Bone marrow smear — 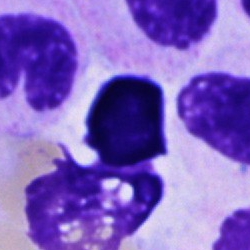
Unidentifiable cell.